Bone marrow aspirate smear; 40× oil immersion; May-Grünwald-Giemsa stain — 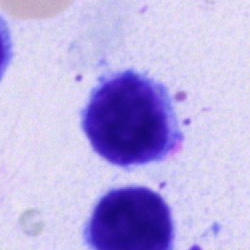Q: What is shown here?
A: It is a lymphocyte.